Bone marrow aspirate smear
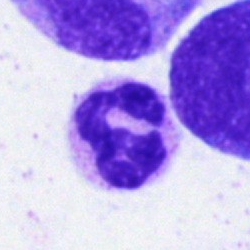
Segmented neutrophil.